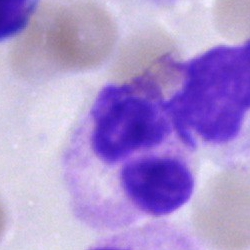

Classification: segmented neutrophil.